Bone marrow smear. Pappenheim-stained — 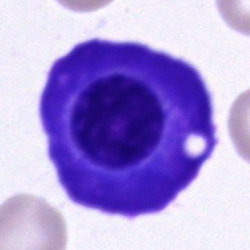 Showing a plasmacyte.